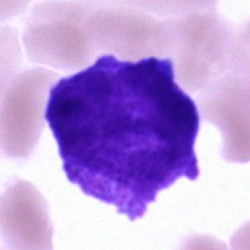

Impression → blast.